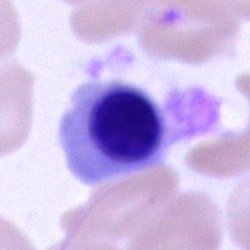 {"cell_type": "nucleated red blood cell"}